Pappenheim-stained. Bone marrow aspirate smear. Single-cell crop
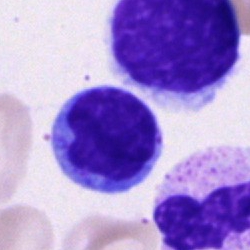

Morphological class = lymphocyte.